Bone marrow aspirate smear:
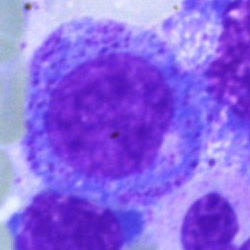 Morphology — progranulocyte.